May-Grünwald-Giemsa/Pappenheim stain · bone marrow smear · cell of interest centered in the field.
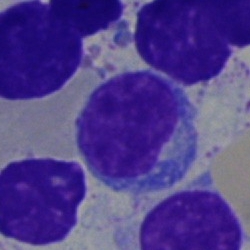 Showing a lymphocyte.